Bone marrow smear — 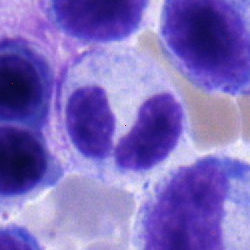Specimen: bone marrow smear.
Cell: polymorphonuclear neutrophil.
Lineage: myeloid.